Bone marrow aspirate smear · 40× oil immersion:
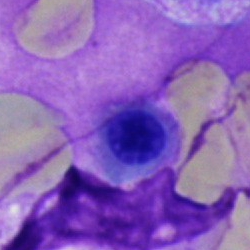 Cell — normoblast.